Bone marrow aspirate smear; 40× objective, oil immersion
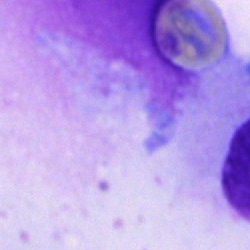{"cell_type": "artefact"}